Bone marrow smear:
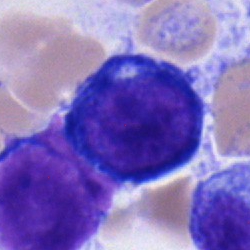Classification = pronormoblast.